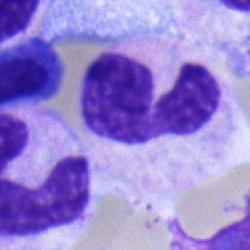Q: Identify the cell.
A: It is a band neutrophil.